Bone marrow smear: 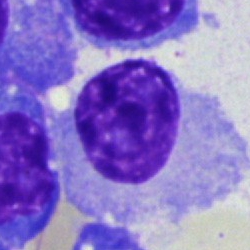

Impression — plasma cell.